Single-cell crop. Bone marrow smear: 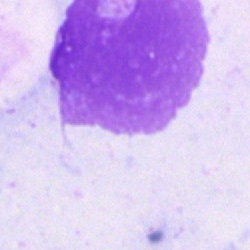 Q: What is shown here?
A: An artefact.